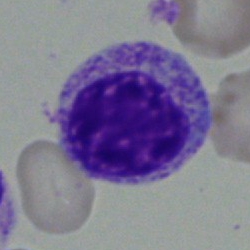

Single-cell crop from a bone marrow smear: myelocyte.